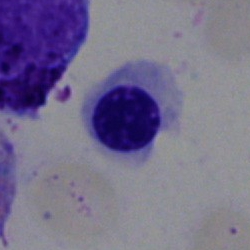

Specimen: bone marrow aspirate smear.
Classification: nucleated red blood cell.